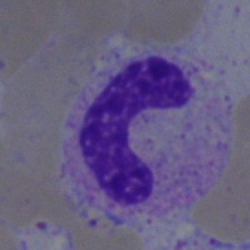
{"cell_type": "stab cell", "lineage": "myeloid"}